Bone marrow smear.
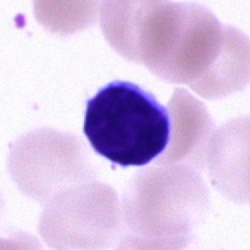Q: What is shown here?
A: It is a lymphocyte.